250×250 · bone marrow aspirate smear — 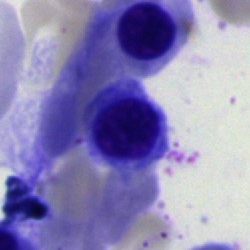
The cell is normoblast.